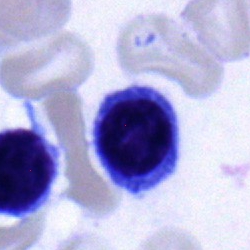 Specimen: bone marrow smear.
Classification: lymphocyte.
Lineage: lymphoid.